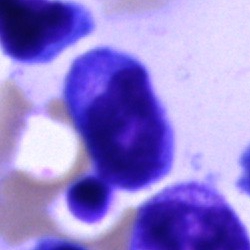
Lymphocyte.